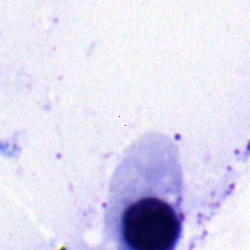Classification — nucleated red cell.